250×250. Bone marrow aspirate smear.
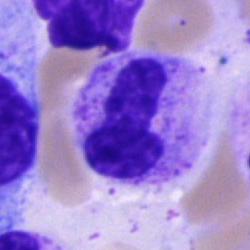

Cell = segmented neutrophil.